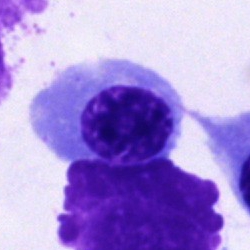

Cell type: normoblast.